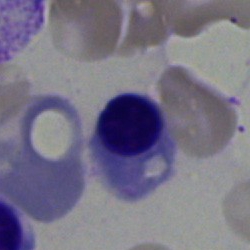
Morphological class — normoblast.